Bone marrow smear. Brightfield, 40× oil-immersion objective.
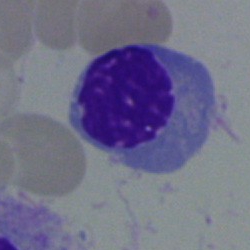

The cell type is nucleated red blood cell.